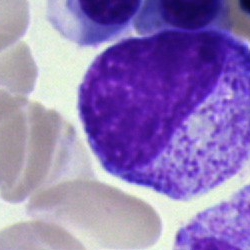
Q: Which cell type is shown here?
A: A myelocyte.